250×250 px. Bone marrow aspirate smear
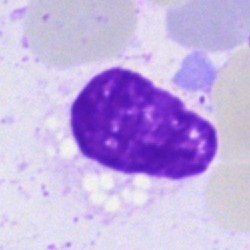

Specimen: bone marrow aspirate smear.
Morphological class: artefact.